Bone marrow smear
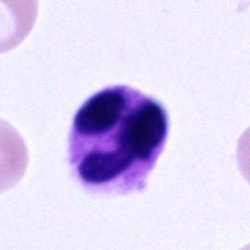Q: What type of cell is this?
A: This is a polymorphonuclear neutrophil.